Bone marrow aspirate smear. 250 by 250 pixels — 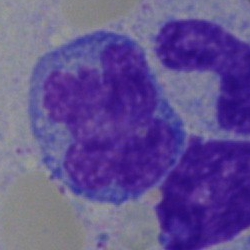
Morphological class = monocyte.